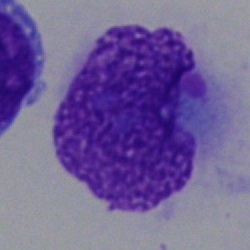
Specimen: bone marrow aspirate smear.
Cell type: artifact.